Bone marrow aspirate smear
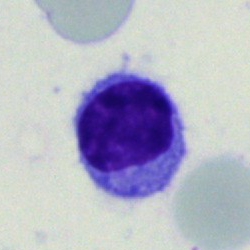Q: What type of cell is this?
A: This is a lymphocyte.